Field centered on one cell; bone marrow aspirate smear; 250×250: 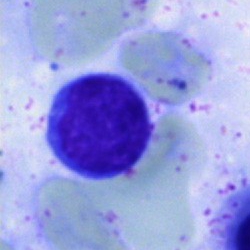

Morphological class: lymphocyte.